Romanowsky-stained · peripheral blood film
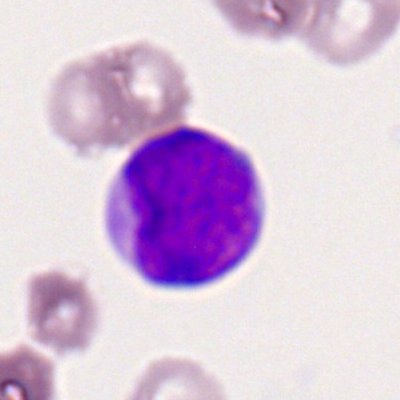 Cell: myeloblast.